Brightfield, 40× oil-immersion objective. Bone marrow smear — 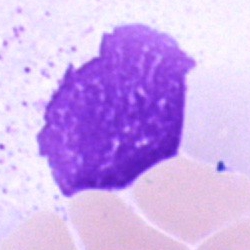
Q: What is shown here?
A: This is an artifact.